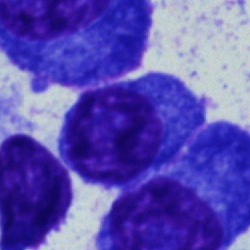 {"cell_type": "plasma cell"}